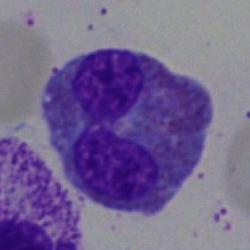

The classification is eosinophilic granulocyte.